250 by 250 pixels; cropped around one cell; bone marrow aspirate smear: 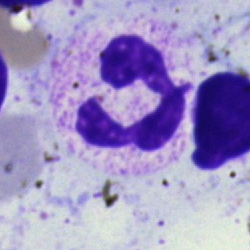 Cell at the center identified as a polymorphonuclear neutrophil.